Peripheral blood smear.
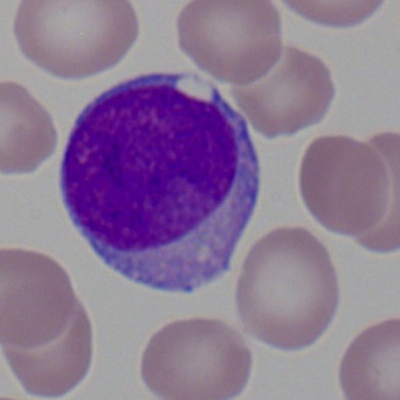
Cell at the center identified as a myeloblast.